40× oil immersion; bone marrow smear:
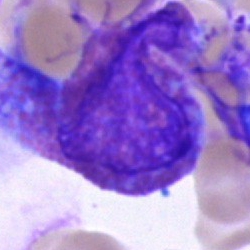

Classification: eosinophil.